Bone marrow smear — 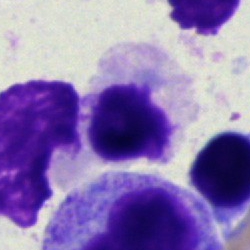 {"cell_type": "artefact"}